Cell of interest centered in the field; 40× objective, oil immersion; bone marrow aspirate smear: 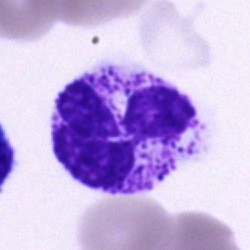

{"cell_type": "neutrophil (segmented)", "lineage": "myeloid"}